Bone marrow aspirate smear
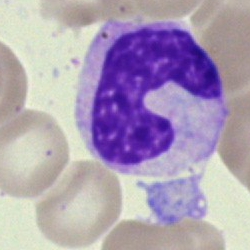

Q: What cell is this?
A: Neutrophil (band).